Bone marrow smear: 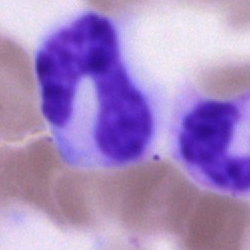

Classification — band neutrophil.